Cell of interest centered in the field; 250×250 px; bone marrow smear — 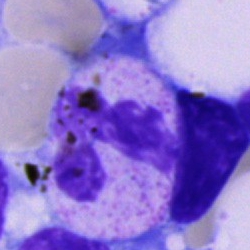

Cell at the center identified as a polymorphonuclear neutrophil.